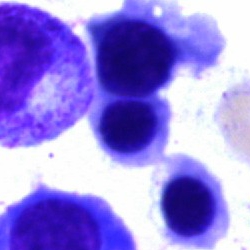Morphology — artifact.